40× oil immersion · bone marrow smear: 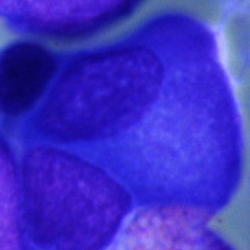The morphological class is plasmacyte.